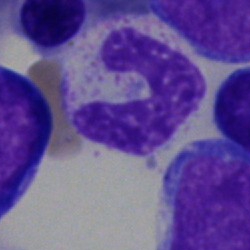Cell at the center identified as a neutrophil (segmented).